Bone marrow smear.
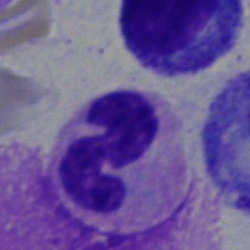 Q: Which cell type is shown here?
A: It is a neutrophil (band).